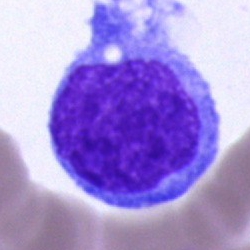 Q: What type of cell is this?
A: Blast.